Cell of interest centered in the field; peripheral blood film; 400×400 px:
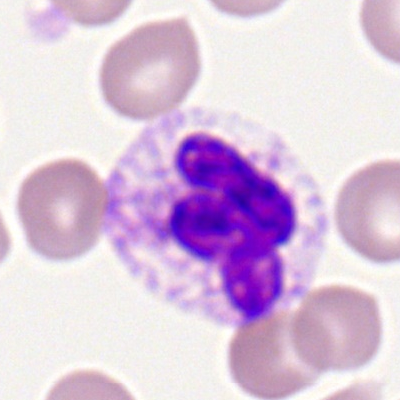
The morphological class is neutrophil (segmented).